Bone marrow aspirate smear. 250×250. Field centered on one cell — 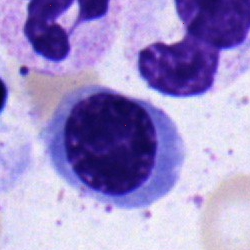Cell type — erythroblast.